Bone marrow smear: 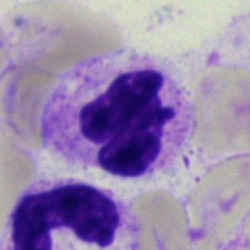

The cell shown is a neutrophil (segmented).